Bone marrow smear
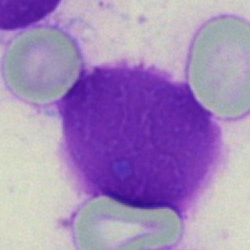Morphology — artefact.